Bone marrow aspirate smear: 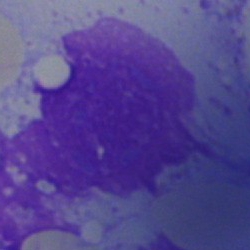Classification — artefact.